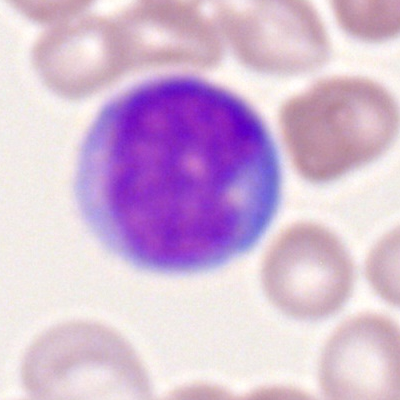 This is a myeloid blast.